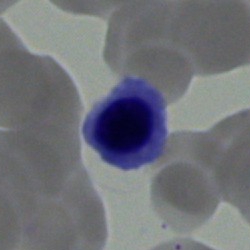 The cell shown is a normoblast.